Bone marrow aspirate smear; May-Grünwald-Giemsa/Pappenheim stain.
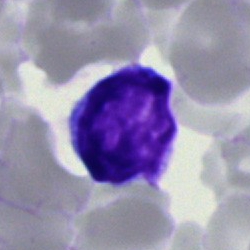
Showing a lymphocyte.